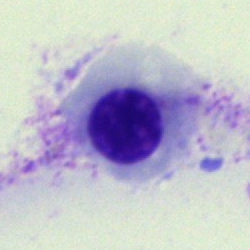 Specimen: bone marrow aspirate smear.
Cell: nucleated red blood cell.
Lineage: erythroid.